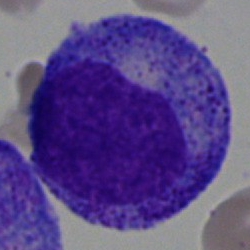

Promyelocyte.